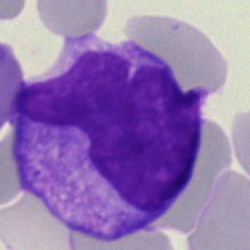
Cell type = monocyte.